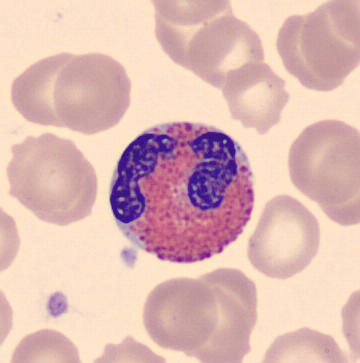
{"cell_type": "eosinophil"}